MGG-stained. Bone marrow aspirate smear — 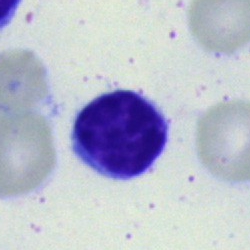{"cell_type": "lymphocyte", "lineage": "lymphoid"}